Bone marrow smear: 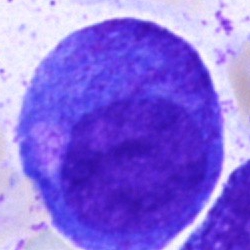The cell type is promyelocyte.